Bone marrow aspirate smear:
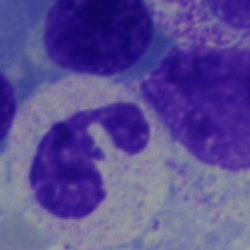
The cell shown is a polymorphonuclear neutrophil.